Peripheral blood smear; Romanowsky-stained
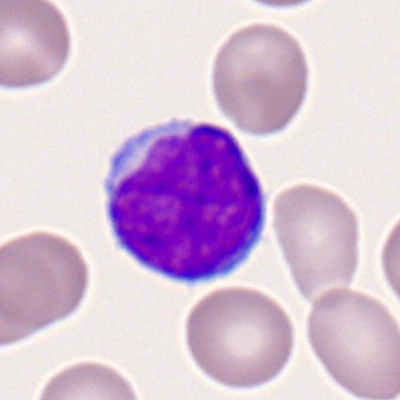

Impression — typical lymphocyte.